May-Grünwald-Giemsa/Pappenheim stain. Bone marrow aspirate smear. 250×250 px — 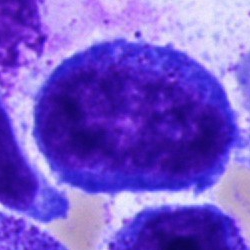
Morphological class: pronormoblast.